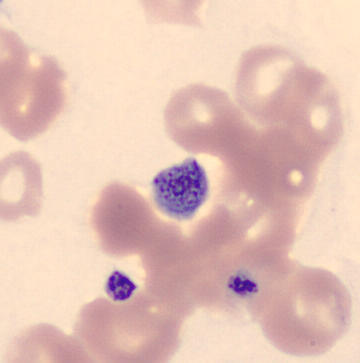 Image: Peripheral blood smear · 360 by 363 pixels.

Identified as a thrombocyte.